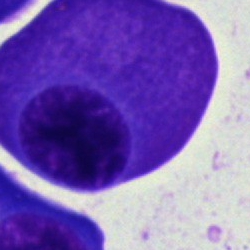
Morphology → plasma cell.